Bone marrow aspirate smear:
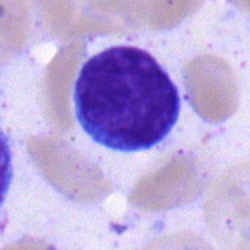
A lymphocyte.